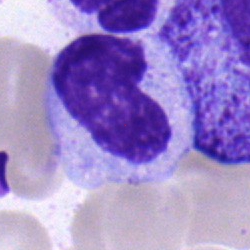 Cell at the center identified as a metamyelocyte.